Brightfield, 40× oil-immersion objective; field centered on one cell; bone marrow smear — 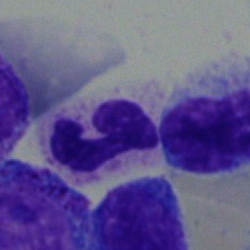{"cell_type": "segmented neutrophil"}